Bone marrow aspirate smear · Pappenheim-stained: 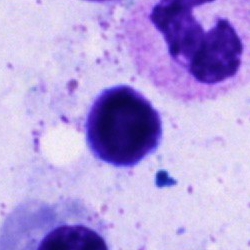
Cell: lymphocyte.